Bone marrow aspirate smear — 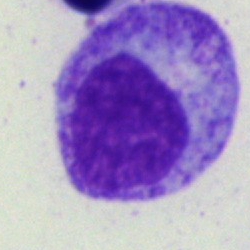

Cell = myelocyte.